Bone marrow smear — 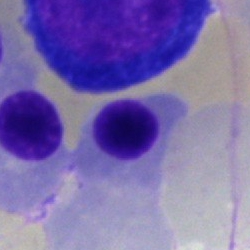

Nucleated red cell.